Bone marrow smear:
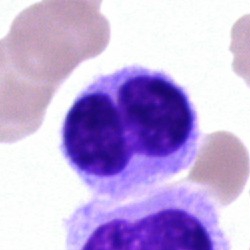Q: Identify the cell.
A: This is a hairy cell.